Bone marrow smear: 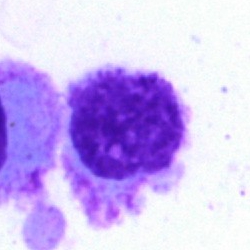Showing an artifact.